Bone marrow aspirate smear: 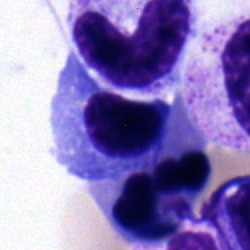{"cell_type": "plasma cell", "lineage": "lymphoid"}